Brightfield microscopy, 40× oil immersion; bone marrow aspirate smear; field centered on one cell: 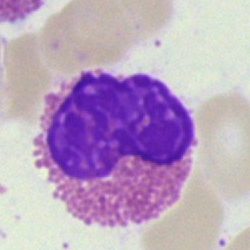
Showing an eosinophilic granulocyte.